Bone marrow aspirate smear — 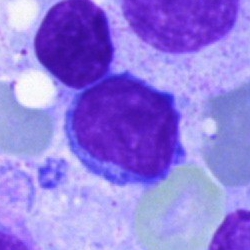

Morphological class: lymphocyte.